Bone marrow aspirate smear:
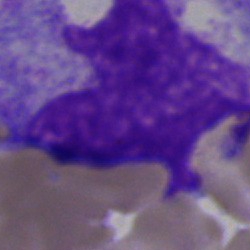
Q: What is shown here?
A: Artifact.